40× objective, oil immersion · bone marrow aspirate smear: 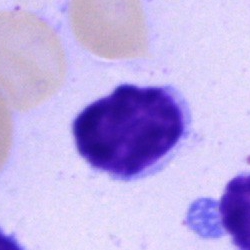 Q: Which cell type is shown here?
A: This is a lymphocyte.